Bone marrow smear — 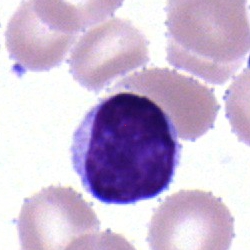
A lymphocyte.